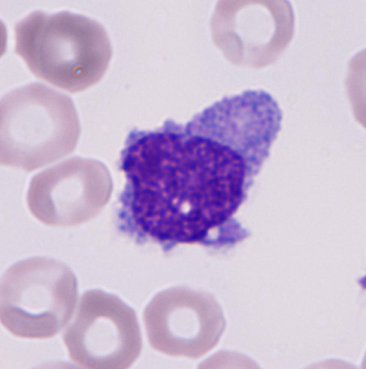

Acquisition: CellaVision DM96 digital cell image; cropped around one cell. Specimen: peripheral blood film.
Morphological class: monocyte.
Lineage: myeloid.